Bone marrow smear:
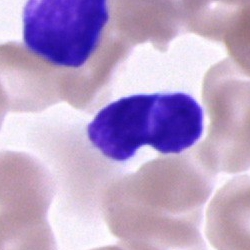
Specimen: bone marrow aspirate smear.
Classification: lymphocyte.